Bone marrow smear · 250×250: 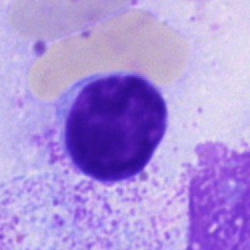Lymphocyte.